Peripheral blood film · field centered on one cell:
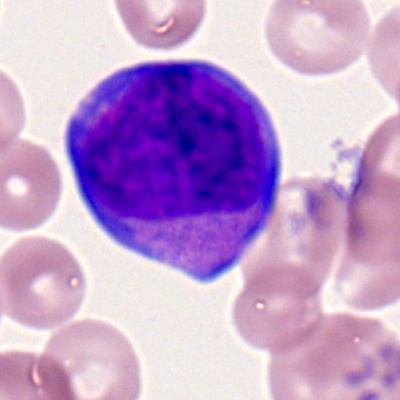Myeloid blast.